Brightfield, 100× oil-immersion objective. Romanowsky stain. Peripheral blood smear.
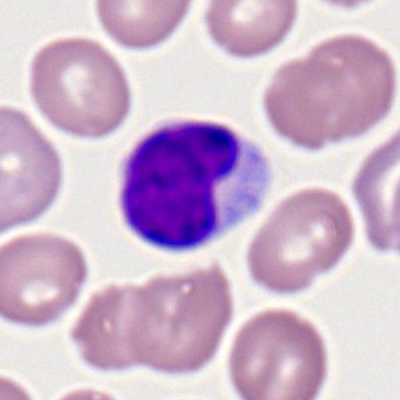
Morphology consistent with a lymphocyte.